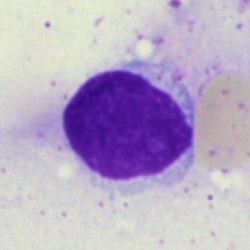Specimen: bone marrow smear.
Classification: lymphocyte.
Lineage: lymphoid.